Bone marrow aspirate smear — 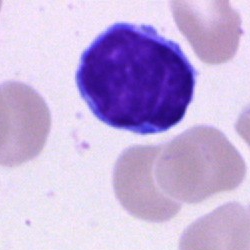The cell shown is a lymphocyte.